Bone marrow smear: 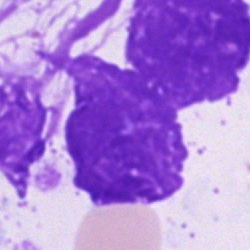Showing an artefact.